Bone marrow smear; field centered on one cell; Pappenheim-stained — 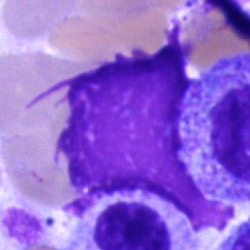 Q: What is shown here?
A: It is an artefact.